Cropped around one cell; bone marrow aspirate smear:
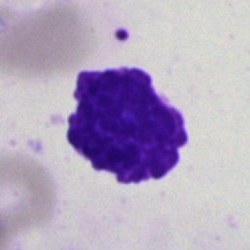
Q: What is shown here?
A: It is an artefact.